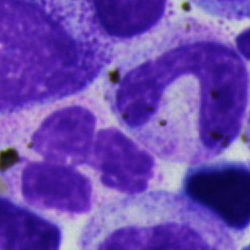
{"cell_type": "neutrophil (band)", "lineage": "myeloid"}